Bone marrow aspirate smear.
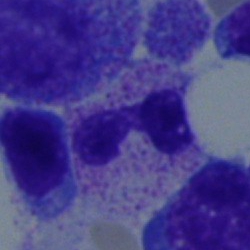Q: Identify the cell.
A: Segmented neutrophil.